Bone marrow aspirate smear: 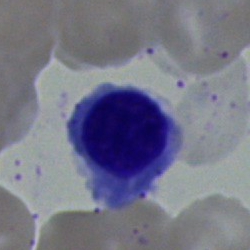 Nucleated red cell.